Bone marrow aspirate smear. Pappenheim-stained.
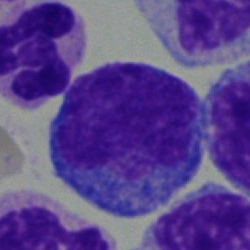
The cell type is blast.